Bone marrow smear · May-Grünwald-Giemsa/Pappenheim stain · 40× objective, oil immersion:
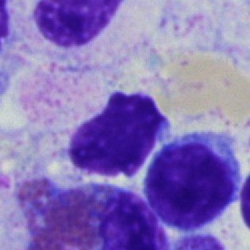 Impression → lymphocyte.